Bone marrow smear — 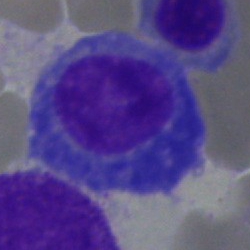
{"cell_type": "plasma cell", "lineage": "lymphoid"}